Cropped around one cell. Bone marrow aspirate smear.
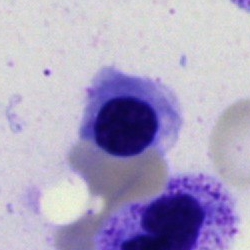

Impression → normoblast.